Bone marrow smear; image size 250×250; cropped around one cell
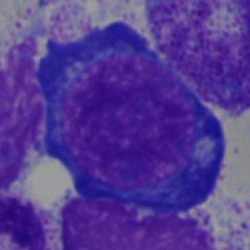
The morphological class is nucleated red cell.